Bone marrow smear:
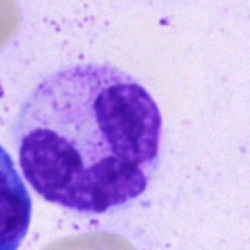
Impression — neutrophil (segmented).